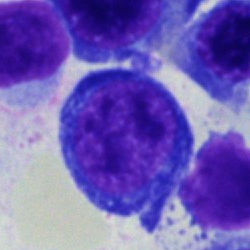
A nucleated red blood cell on a bone marrow smear.